Bone marrow smear: 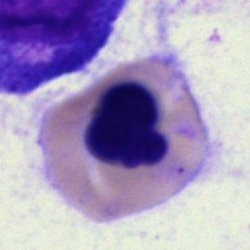
Specimen: bone marrow aspirate smear.
Morphological class: nucleated red blood cell.
Lineage: erythroid.